Peripheral blood film:
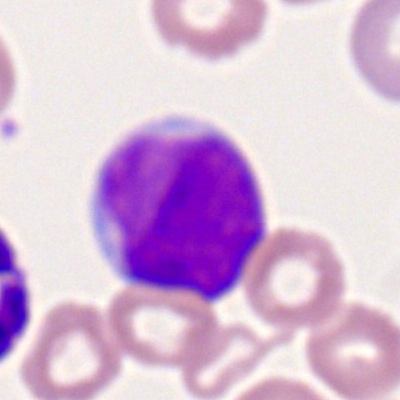Cell type = myeloid blast.